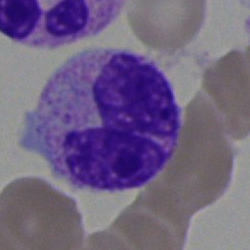 The morphological class is segmented neutrophil.